MGG-stained; bone marrow smear
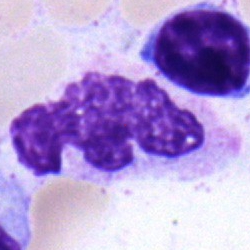Q: What type of cell is this?
A: This is a neutrophil (segmented).